Bone marrow smear. May-Grünwald-Giemsa/Pappenheim stain:
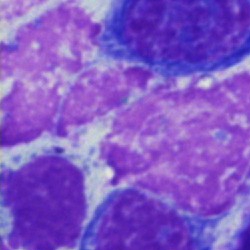

Cell — artefact.